Bone marrow aspirate smear: 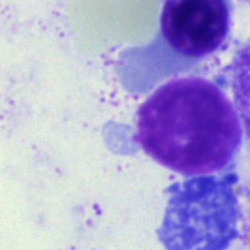
Morphology consistent with an unidentifiable cell.